Bone marrow smear · 250×250
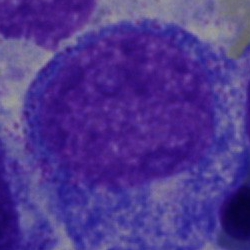

{"cell_type": "progranulocyte", "lineage": "myeloid"}